Bone marrow aspirate smear.
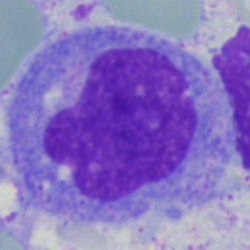

A monocyte.